Bone marrow smear · May-Grünwald-Giemsa/Pappenheim stain: 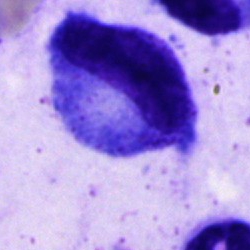Q: What type of cell is this?
A: It is a promyelocyte.